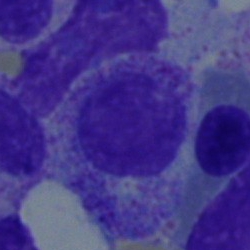 Myelocyte.